Bone marrow aspirate smear; 40× oil immersion
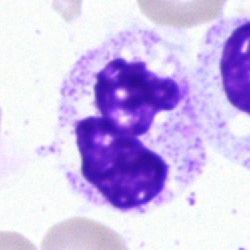Showing a neutrophil (segmented).